Bone marrow aspirate smear — 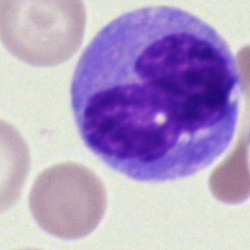
Morphology → monocyte.